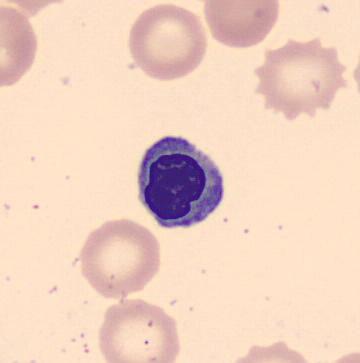 {"cell_type": "normoblast", "lineage": "erythroid"}